Bone marrow aspirate smear — 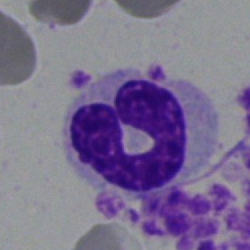Morphological class = segmented neutrophil.